MGG-stained. Bone marrow smear
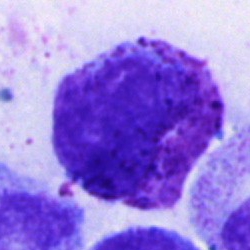{"cell_type": "basophil", "lineage": "myeloid"}